Bone marrow aspirate smear: 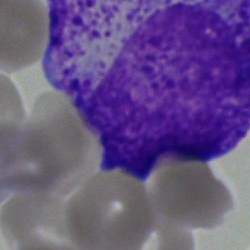Q: Identify the cell.
A: This is a blast.